Bone marrow smear: 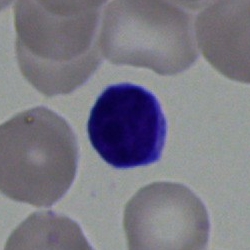
Q: Which cell type is shown here?
A: Lymphocyte.